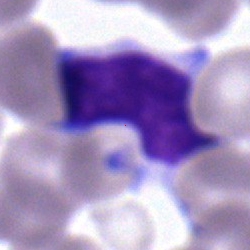
Q: What is shown here?
A: This is a lymphocyte.